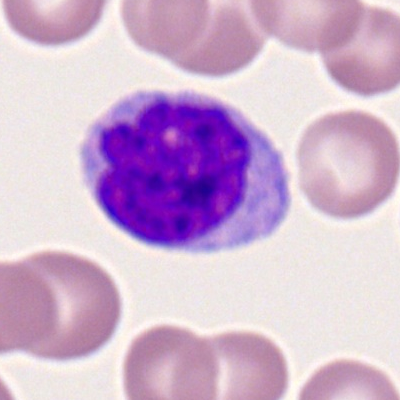

Cell: monocyte.